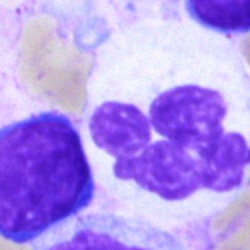

{"cell_type": "neutrophil (segmented)", "lineage": "myeloid"}